Bone marrow aspirate smear. Cell of interest centered in the field. 250 by 250 pixels: 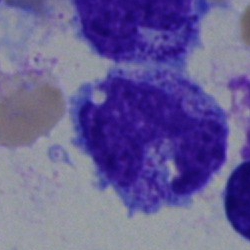

Morphology consistent with a monocyte.